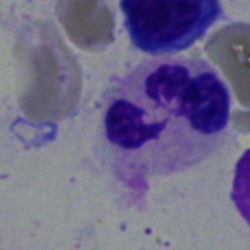The morphological class is neutrophil (segmented).